Bone marrow smear.
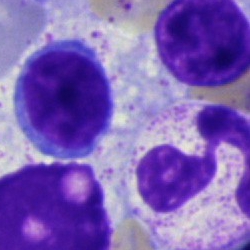Q: Identify the cell.
A: Lymphocyte.